Cell of interest centered in the field; bone marrow smear; 40× oil immersion
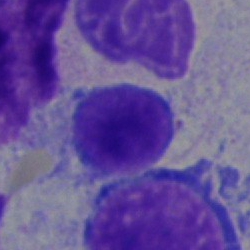Cell type — lymphocyte.